Bone marrow aspirate smear — 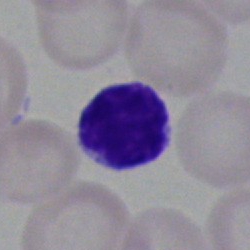

This is a lymphocyte.